Bone marrow smear
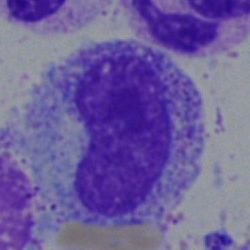

Q: What is shown here?
A: Metamyelocyte.